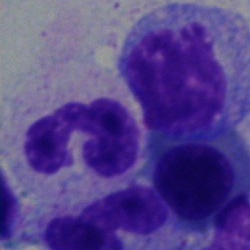

Impression — polymorphonuclear neutrophil.